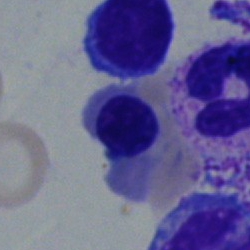
Specimen: bone marrow smear.
Morphological class: normoblast.
Lineage: erythroid.